Bone marrow aspirate smear:
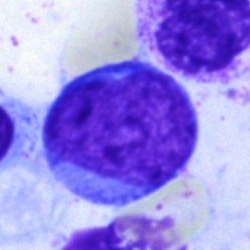
Classification — lymphocyte.